Peripheral blood film — 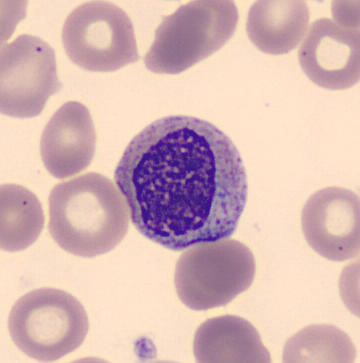Morphology → myelocyte.